Bone marrow aspirate smear
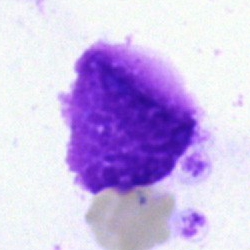
Classification — artifact.